Bone marrow aspirate smear.
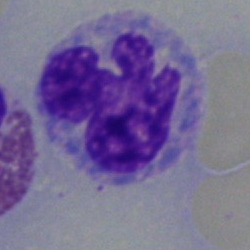

Specimen: bone marrow aspirate smear.
Morphological class: monocyte.